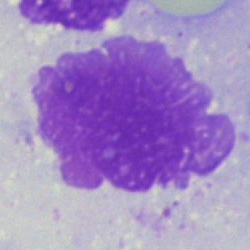 Showing an artefact.